Pappenheim-stained. Bone marrow aspirate smear. 40× oil immersion
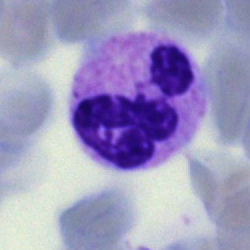 Cell — neutrophil (segmented).